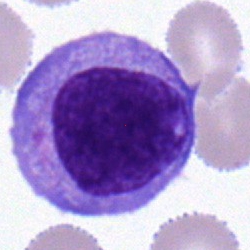

{"cell_type": "lymphocyte"}